Bone marrow smear; 250 by 250 pixels:
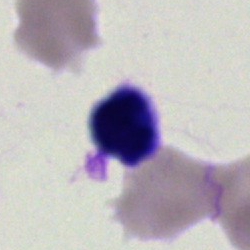
Q: What is shown here?
A: It is an artefact.